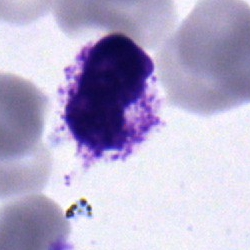
Single-cell crop from a bone marrow smear: polymorphonuclear neutrophil.